Bone marrow smear
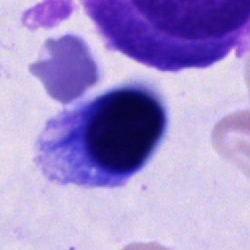Morphology consistent with an unidentifiable cell.